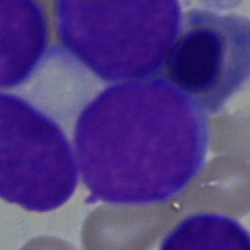

Q: What type of cell is this?
A: A blast.